Peripheral blood smear
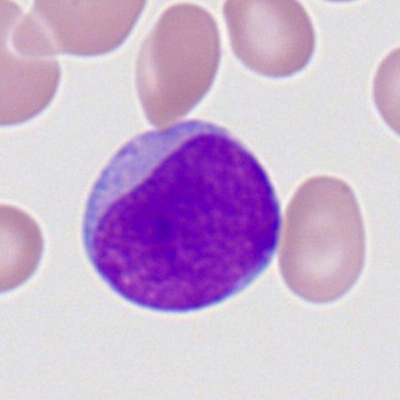
Q: What cell is this?
A: This is a myeloid blast.